40× oil immersion · field centered on one cell · bone marrow aspirate smear — 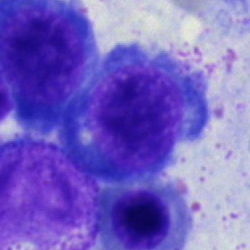
Morphological class = plasma cell.